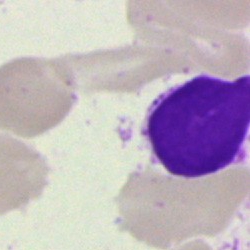
This is an artifact.